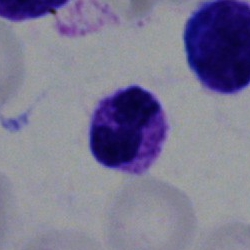

Cell type = neutrophil (segmented).